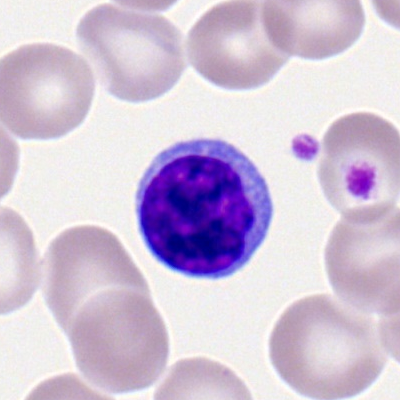

This is a typical lymphocyte.